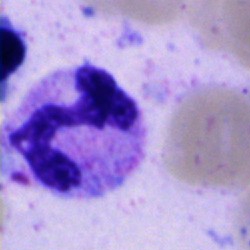This is a polymorphonuclear neutrophil.